Bone marrow aspirate smear — 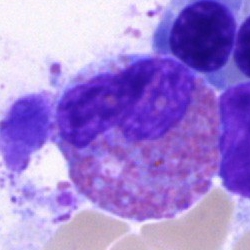

An eosinophilic granulocyte.